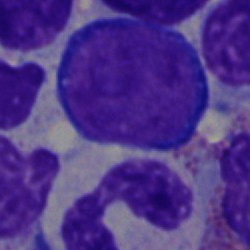Specimen: bone marrow aspirate smear.
Morphological class: proerythroblast.
Lineage: erythroid.